250×250 px; bone marrow aspirate smear:
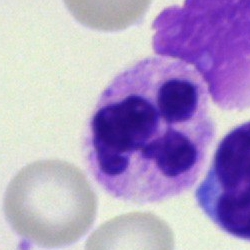 Q: What cell is this?
A: It is a neutrophil (segmented).